Bone marrow smear
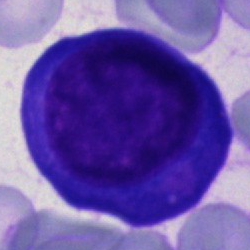

Morphology → nucleated red blood cell.